Bone marrow aspirate smear
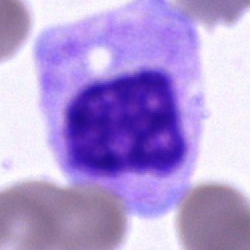 Morphology → myelocyte.